Bone marrow smear: 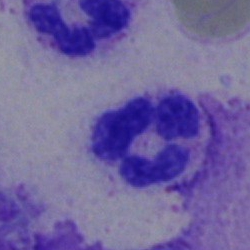

The cell type is segmented neutrophil.